Bone marrow smear:
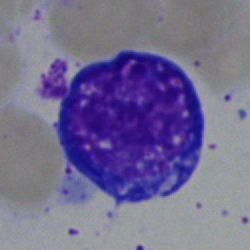

The classification is nucleated red blood cell.